Bone marrow aspirate smear: 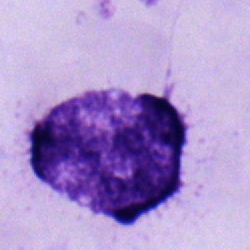
A neutrophil (segmented).